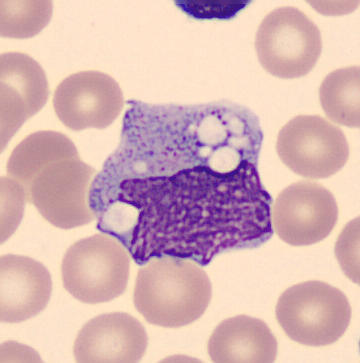
Acquisition: MGG stain; 360 by 363 pixels.

Specimen: peripheral blood smear.
Morphological class: monocyte.